Bone marrow aspirate smear
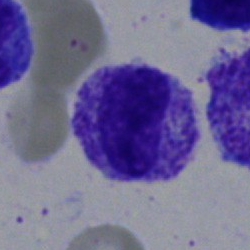Morphology consistent with a myelocyte.